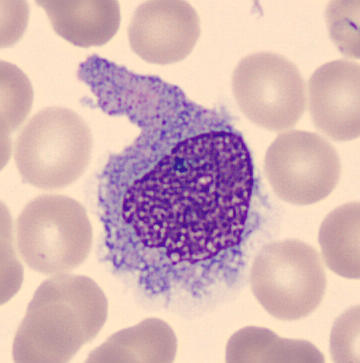Acquisition: Peripheral blood smear; MGG stain.
The cell type is monocyte.